Bone marrow smear. 250 by 250 pixels: 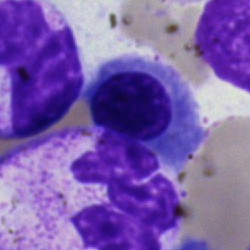
Showing a nucleated red cell.